Bone marrow aspirate smear — 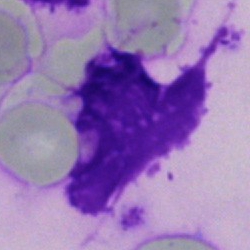
An artefact.